Bone marrow aspirate smear.
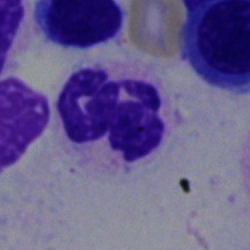

{"cell_type": "polymorphonuclear neutrophil", "lineage": "myeloid"}